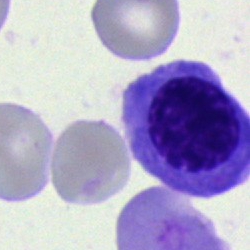{"cell_type": "erythroblast", "lineage": "erythroid"}